Peripheral blood smear · 100× oil immersion, 14.14 px/µm.
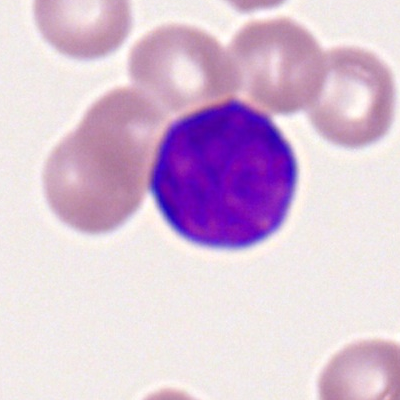

Morphology → myeloblast.